Bone marrow aspirate smear: 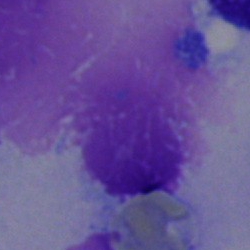Q: What is shown here?
A: This is an artefact.